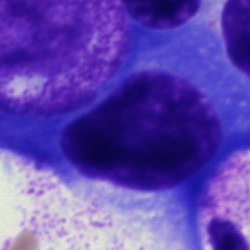Cell type: plasma cell.